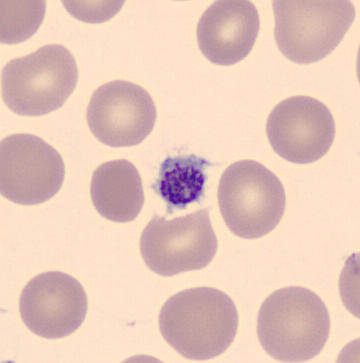 Preparation: 360×363. Peripheral blood smear.

The morphological class is thrombocyte.